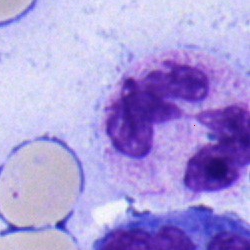 The cell shown is a neutrophil (segmented).